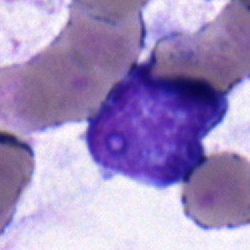

Impression → lymphocyte.